Cell of interest centered in the field. Peripheral blood film:
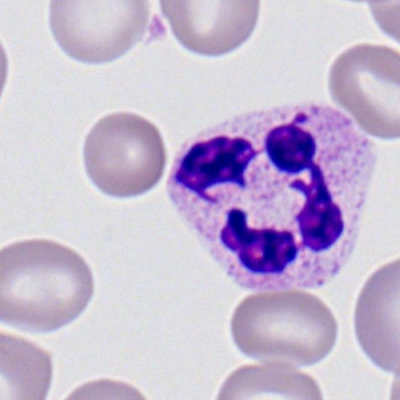

The cell shown is a neutrophil (segmented).